Peripheral blood smear · Romanowsky-stained: 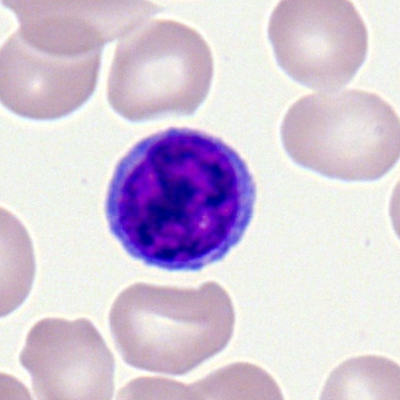A lymphocyte.